Bone marrow aspirate smear — 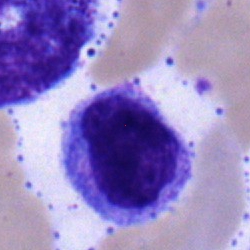
The morphological class is monocyte.